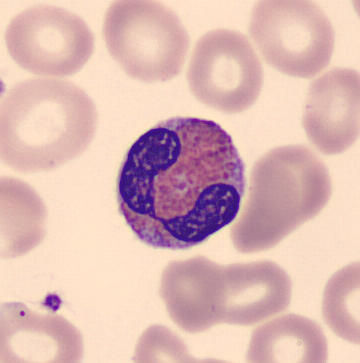

Image: MGG-stained; peripheral blood smear; 360 by 363 pixels.

Cell type — eosinophilic granulocyte.